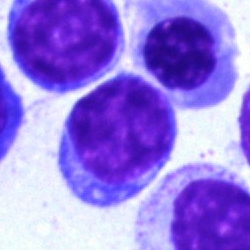

{"cell_type": "lymphocyte"}